Bone marrow aspirate smear:
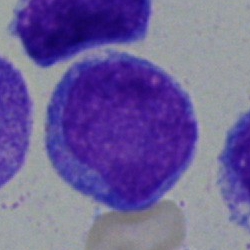 Blast.